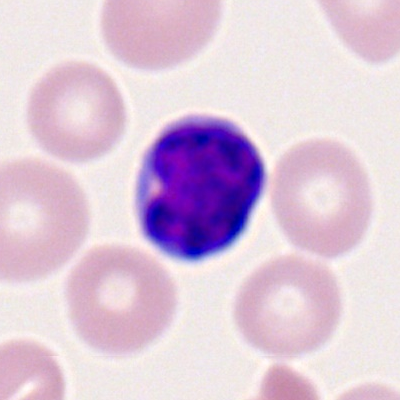 Lymphocyte.